Bone marrow smear.
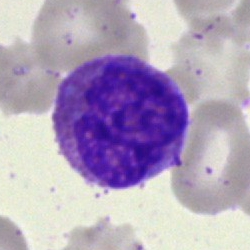Morphology — eosinophilic granulocyte.